Cell of interest centered in the field. MGG-stained. Bone marrow aspirate smear.
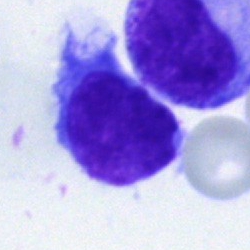Morphology → lymphocyte.